Bone marrow smear. Brightfield microscopy, 40× oil immersion
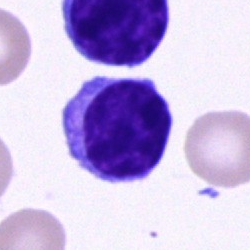
The cell shown is a lymphocyte.